Bone marrow aspirate smear; 250×250:
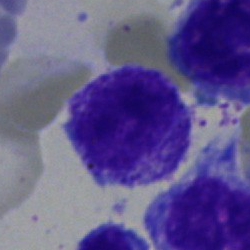

Morphology consistent with a myelocyte.